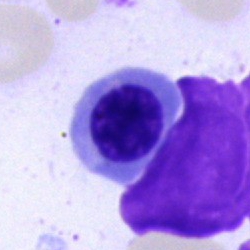
Morphology — nucleated red blood cell.